Bone marrow smear.
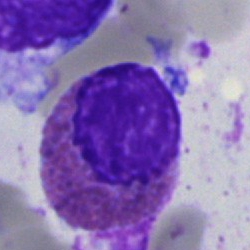

Specimen: bone marrow smear.
Cell: eosinophil.